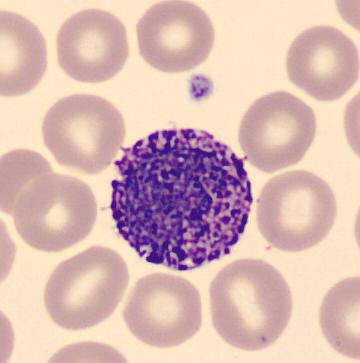 Specimen: peripheral blood film.
Cell type: basophilic granulocyte.
Lineage: myeloid.